Bone marrow smear. Brightfield microscopy, 40× oil immersion. Single-cell crop: 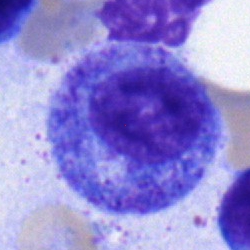
Showing a promyelocyte.